40× objective, oil immersion · bone marrow aspirate smear — 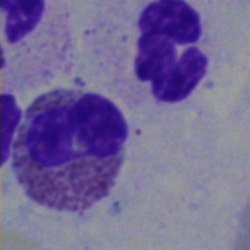

Classification = eosinophilic granulocyte.